Bone marrow aspirate smear · field centered on one cell:
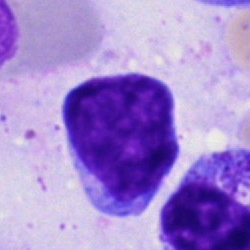

This is a blast.